250 by 250 pixels. Bone marrow aspirate smear.
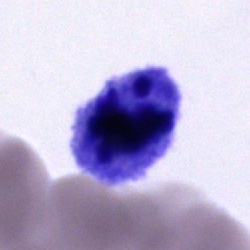
Specimen: bone marrow aspirate smear.
Morphological class: unidentifiable cell.